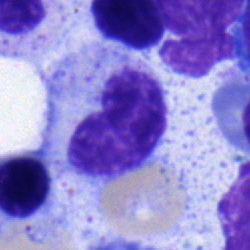
Cell type — stab cell.